Pappenheim-stained. Bone marrow smear
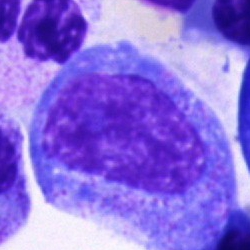 This is a promyelocyte.